Peripheral blood film:
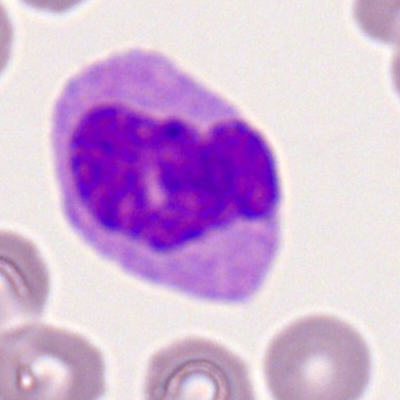
Cell at the center identified as a monocyte.